Brightfield microscopy, 40× oil immersion; bone marrow smear; May-Grünwald-Giemsa stain
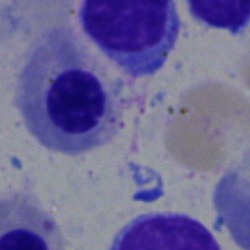 Classification: nucleated red blood cell.